Bone marrow smear:
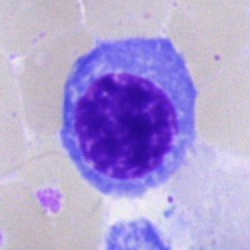

Q: What is shown here?
A: This is an erythroblast.